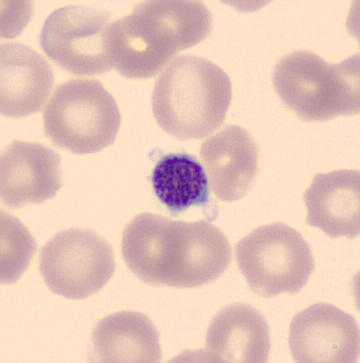

Preparation: Peripheral blood smear. 360×363.

Morphological class = platelet.